Image size 250×250 · bone marrow smear: 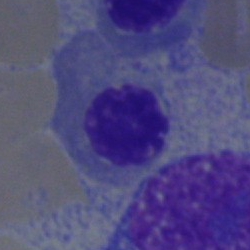 Cell type = normoblast.